250×250 px; bone marrow aspirate smear
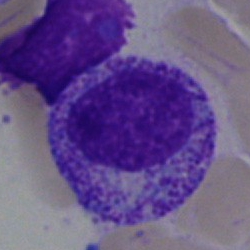

Showing a myelocyte.